Image size 250×250; bone marrow smear
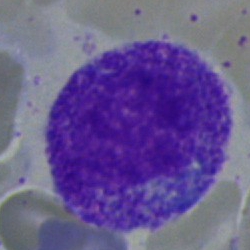 Cell — progranulocyte.